250×250 px. Single-cell crop. Bone marrow aspirate smear
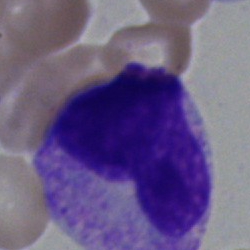This is a metamyelocyte.